Bone marrow aspirate smear:
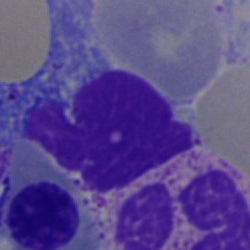This is an artifact.